40× objective, oil immersion. Bone marrow smear:
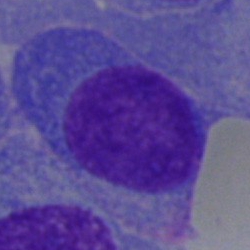 Specimen: bone marrow smear.
Cell: plasmacyte.
Lineage: lymphoid.